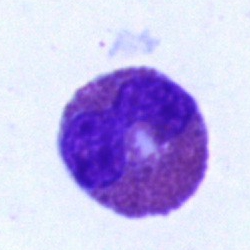 Morphology — eosinophil.